Peripheral blood smear:
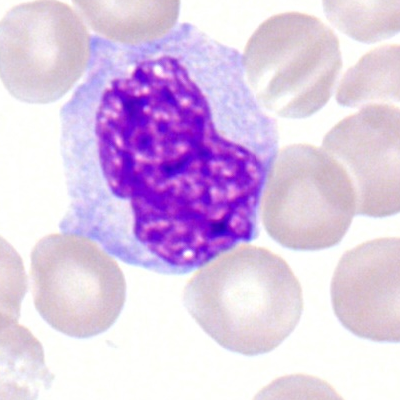

Cell at the center identified as a monocyte.